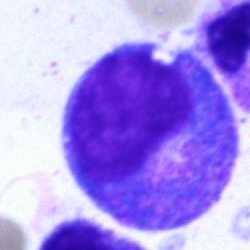 Impression → progranulocyte.